Bone marrow smear · 40× objective, oil immersion · cell of interest centered in the field.
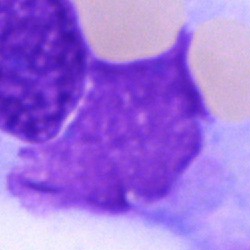

Cell type: artefact.